250×250 · bone marrow smear: 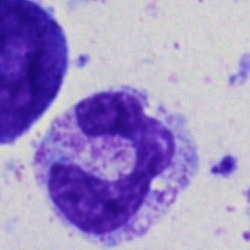 Cell type = polymorphonuclear neutrophil.